MGG-stained · bone marrow aspirate smear:
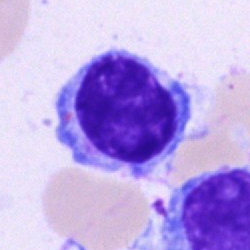
Cell type — lymphocyte.